Bone marrow aspirate smear; 250 by 250 pixels:
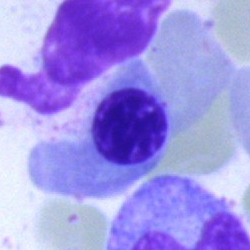Impression — normoblast.